Bone marrow smear — 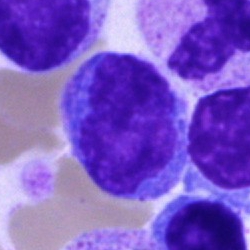 Monocyte.